Peripheral blood smear · cropped around one cell
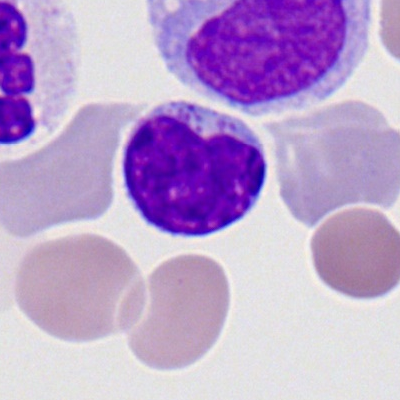Classification: typical lymphocyte.